Bone marrow aspirate smear · 250×250 — 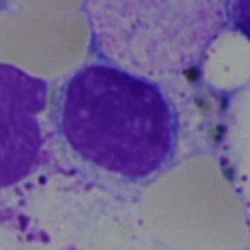Specimen: bone marrow smear.
Cell: lymphocyte.
Lineage: lymphoid.